Bone marrow smear — 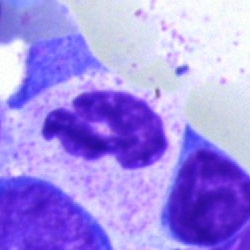 Impression → polymorphonuclear neutrophil.